Bone marrow smear: 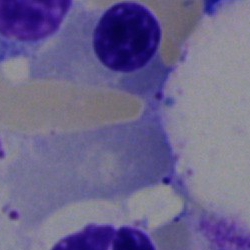

Normoblast.